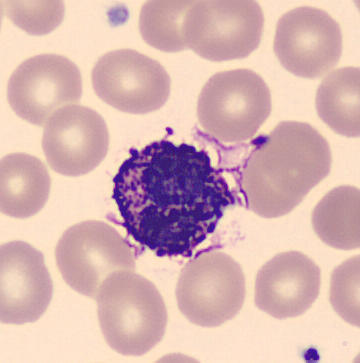
Cell type: basophilic granulocyte. Acquisition: Peripheral blood film; single-cell crop.